Bone marrow aspirate smear. 250×250 px. Field centered on one cell — 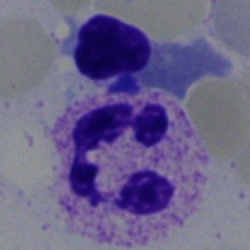 Specimen: bone marrow aspirate smear.
Cell type: polymorphonuclear neutrophil.
Lineage: myeloid.